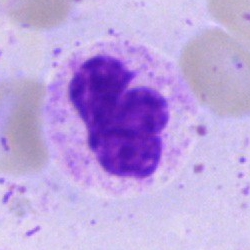
This is a neutrophil (segmented).